May-Grünwald-Giemsa/Pappenheim stain · bone marrow smear · 40× oil immersion: 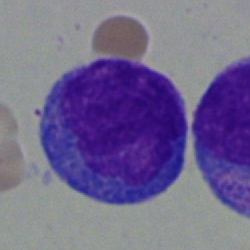

{"cell_type": "blast"}